Bone marrow aspirate smear: 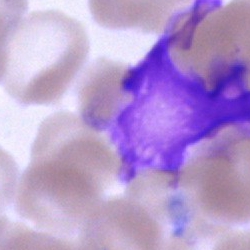 Artefact.